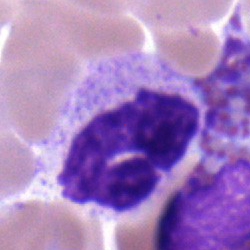 Cell type = polymorphonuclear neutrophil.